Bone marrow smear:
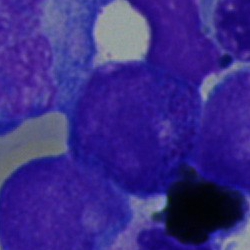

Q: What cell is this?
A: It is a blast cell.